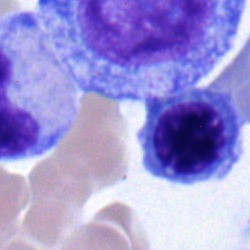

The classification is promyelocyte.